Bone marrow smear. May-Grünwald-Giemsa stain: 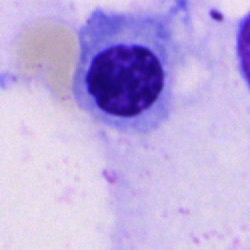 This is a nucleated red cell.